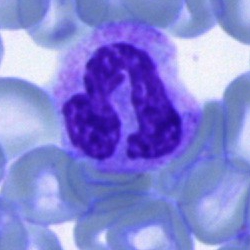 Cell type: neutrophil (segmented).